Bone marrow smear:
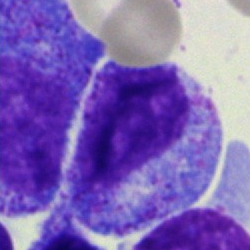Q: What is the morphological classification of this cell?
A: Promyelocyte.